40× objective, oil immersion · bone marrow aspirate smear — 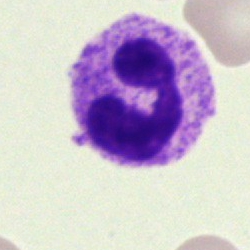

Q: Which cell type is shown here?
A: Polymorphonuclear neutrophil.